Bone marrow aspirate smear.
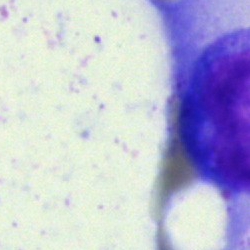Specimen: bone marrow aspirate smear.
Cell: artefact.